Bone marrow smear: 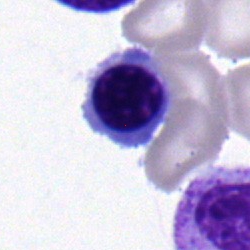
Q: What type of cell is this?
A: A normoblast.